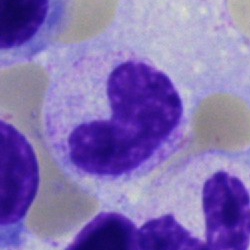

Impression → neutrophil (band).